Bone marrow smear
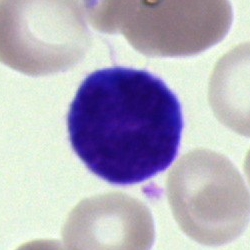
{"cell_type": "unidentifiable cell"}